MGG-stained; bone marrow smear:
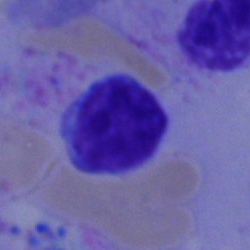

Q: What cell is this?
A: A lymphocyte.